May-Grünwald-Giemsa/Pappenheim stain. Bone marrow smear: 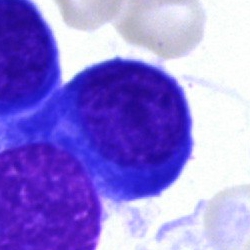Specimen: bone marrow smear.
Classification: normoblast.